Bone marrow aspirate smear.
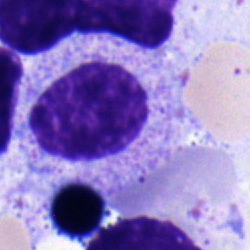

Morphological class: myelocyte.